MGG-stained. Bone marrow aspirate smear — 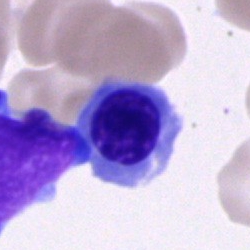

Impression → nucleated red blood cell.